May-Grünwald-Giemsa/Pappenheim stain · bone marrow smear:
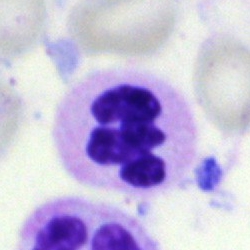Cell at the center identified as a segmented neutrophil.